Bone marrow aspirate smear:
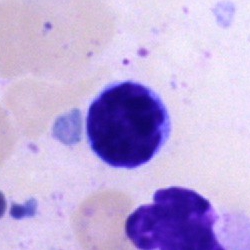

Q: What type of cell is this?
A: Lymphocyte.